Brightfield, 100× oil-immersion objective; peripheral blood film:
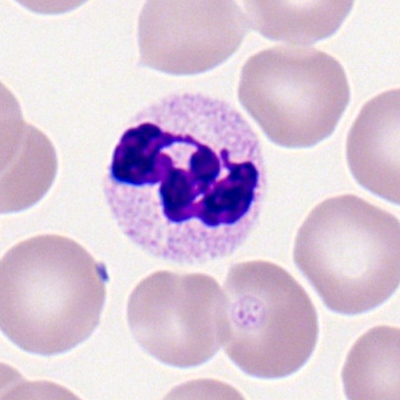 Morphology consistent with a polymorphonuclear neutrophil.